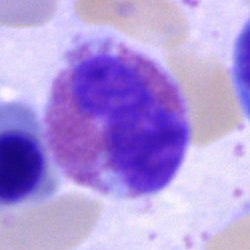

Specimen: bone marrow aspirate smear.
Morphological class: eosinophilic granulocyte.